Pappenheim-stained; bone marrow aspirate smear:
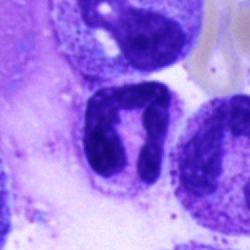

This is a neutrophil (band).